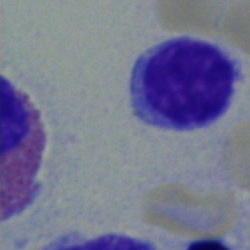 Cell at the center identified as a lymphocyte.